Bone marrow aspirate smear
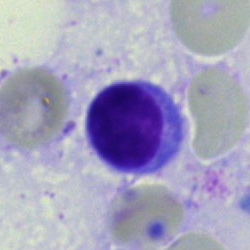
Q: Which cell type is shown here?
A: A lymphocyte.